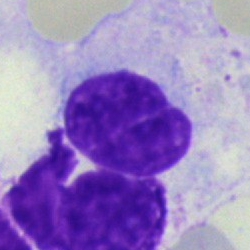

Classification — artefact.